Bone marrow smear.
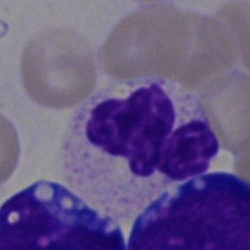 Q: Which cell type is shown here?
A: This is a polymorphonuclear neutrophil.